Bone marrow aspirate smear — 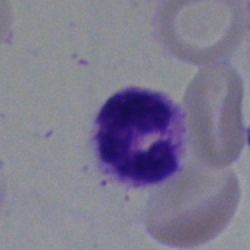A segmented neutrophil.